May-Grünwald-Giemsa/Pappenheim stain; bone marrow smear: 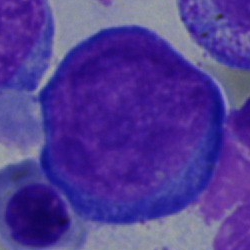

Morphology — proerythroblast.